Brightfield, 40× oil-immersion objective. Bone marrow smear.
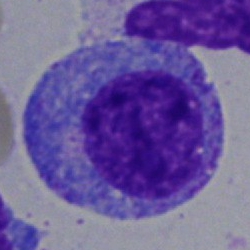 Progranulocyte.